250 by 250 pixels. May-Grünwald-Giemsa stain. Bone marrow smear:
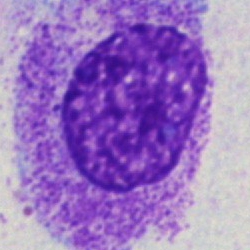
The cell type is myelocyte.